Bone marrow smear:
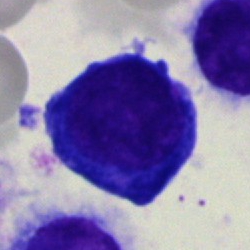 Showing an unidentifiable cell.